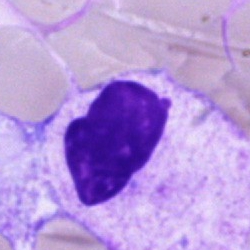Specimen: bone marrow smear.
Classification: artifact.